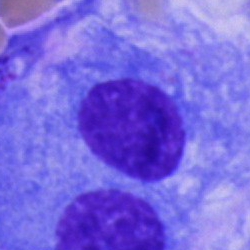

Q: Which cell type is shown here?
A: This is a plasmacyte.